May-Grünwald-Giemsa/Pappenheim stain; bone marrow aspirate smear; cell of interest centered in the field.
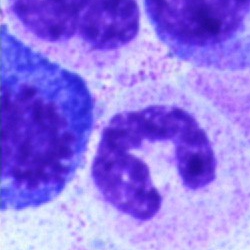

Specimen: bone marrow aspirate smear.
Classification: neutrophil (segmented).
Lineage: myeloid.